Bone marrow smear
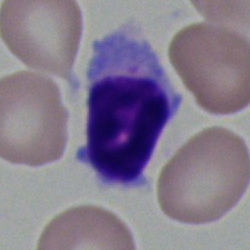

Morphology consistent with a lymphocyte.